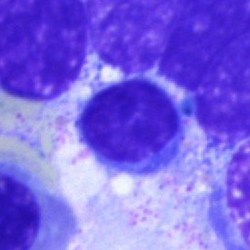 The cell type is lymphocyte.